Bone marrow aspirate smear — 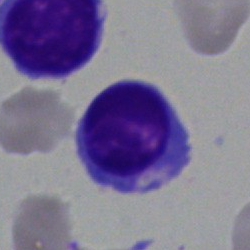

Q: What is the morphological classification of this cell?
A: This is a lymphocyte.